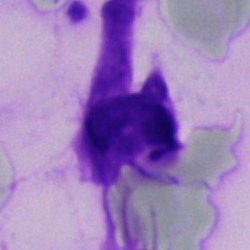 Morphology consistent with an artifact.